Bone marrow smear
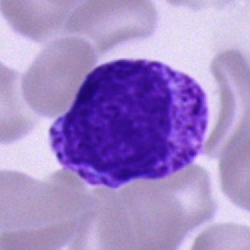
This is a basophilic granulocyte.